Bone marrow aspirate smear:
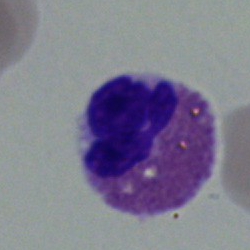 Classification — eosinophil.